Bone marrow smear. 250×250
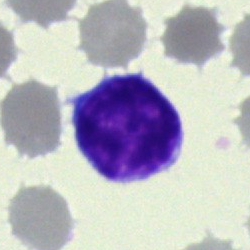 A lymphocyte.